Bone marrow smear. Brightfield, 40× oil-immersion objective — 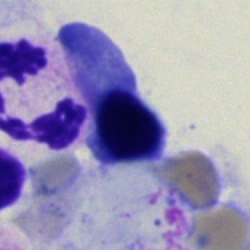 Cell at the center identified as an erythroblast.